Peripheral blood smear · Romanowsky-type stain: 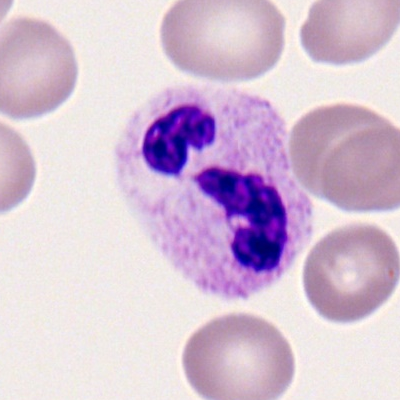

Cell: segmented neutrophil.